Bone marrow aspirate smear: 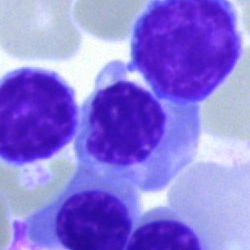

Q: What cell is this?
A: Normoblast.